Bone marrow smear. May-Grünwald-Giemsa stain: 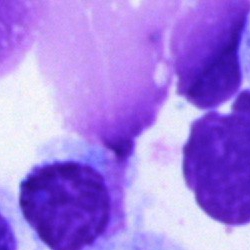 Q: What is shown here?
A: Artefact.